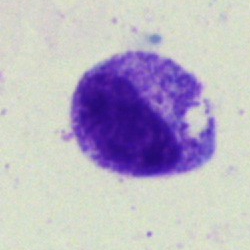 The classification is metamyelocyte.